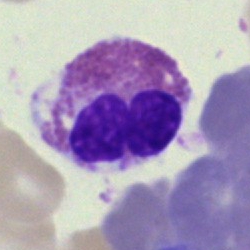
{"cell_type": "eosinophil"}